Bone marrow smear · cropped around one cell · 250×250: 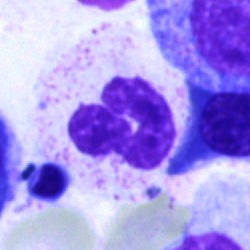
Q: What cell is this?
A: It is a polymorphonuclear neutrophil.